Cell of interest centered in the field · bone marrow smear · 250 by 250 pixels
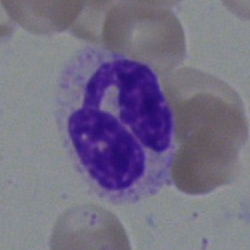

{"cell_type": "polymorphonuclear neutrophil", "lineage": "myeloid"}